Brightfield, 40× oil-immersion objective. Bone marrow smear
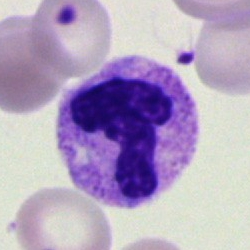Cell type — segmented neutrophil.